Bone marrow smear — 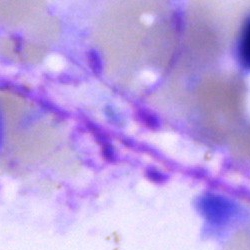 Q: What is shown here?
A: It is an artefact.